Cell of interest centered in the field. Peripheral blood smear.
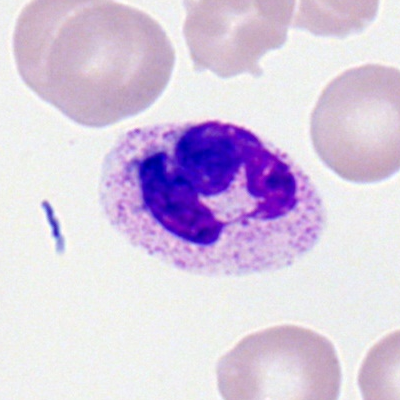

Cell at the center identified as a segmented neutrophil.